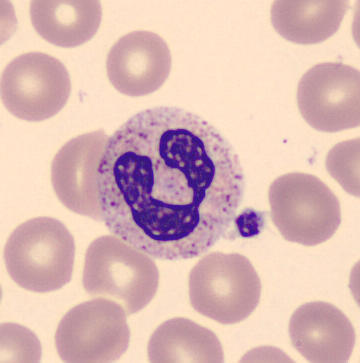{"cell_type": "segmented neutrophil"}

Peripheral blood smear.